Bone marrow aspirate smear
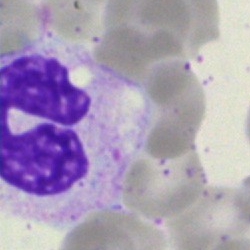
Morphology → band neutrophil.